Bone marrow smear:
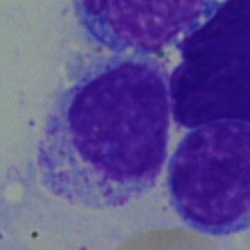Classification = myelocyte.